250 by 250 pixels; MGG-stained; bone marrow smear.
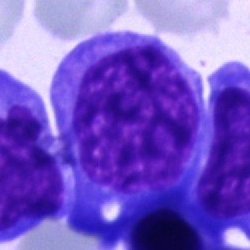

The cell is blast.